Bone marrow smear.
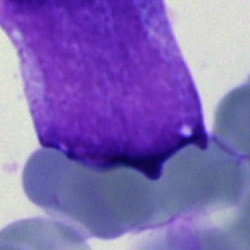 Impression — blast.